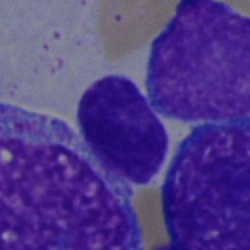
Q: What type of cell is this?
A: This is a lymphocyte.